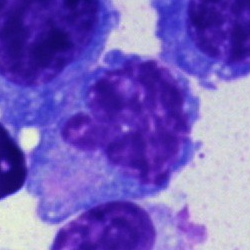 {"cell_type": "plasma cell", "lineage": "lymphoid"}